250 by 250 pixels · bone marrow smear — 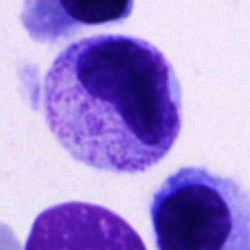The cell is metamyelocyte.